Bone marrow aspirate smear: 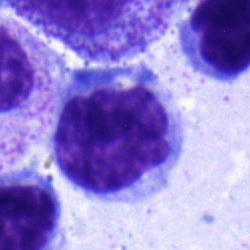 Q: What is shown here?
A: This is a monocyte.